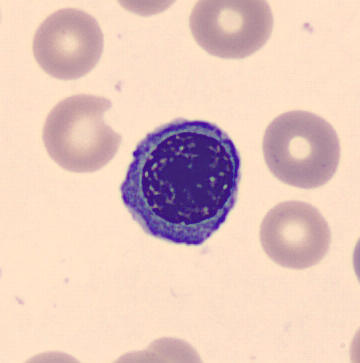

Cell type: nucleated red blood cell.
Acquisition: May Grünwald-Giemsa stain; peripheral blood smear.